Pappenheim-stained. Bone marrow aspirate smear:
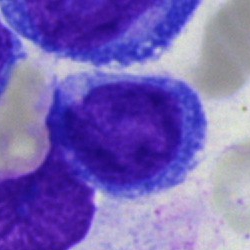

The cell type is blast.